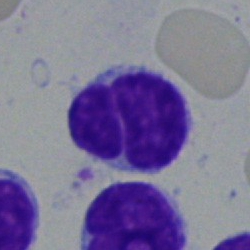 The classification is lymphocyte.